Brightfield, 40× oil-immersion objective · bone marrow aspirate smear · 250×250 — 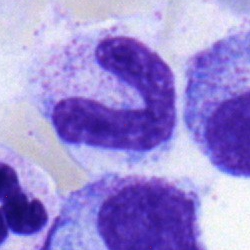
Showing a stab cell.